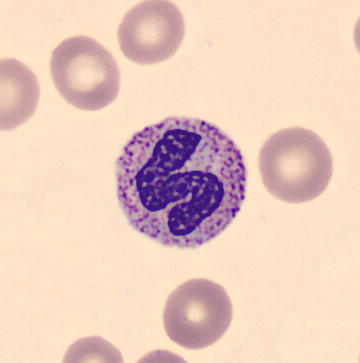 Cell = neutrophil (band).